Bone marrow smear · Pappenheim-stained — 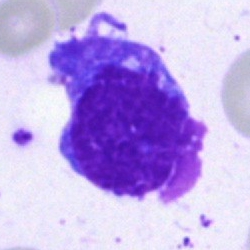

The cell is artifact.